May-Grünwald-Giemsa/Pappenheim stain; bone marrow smear.
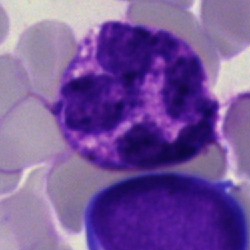 The cell shown is a basophil.